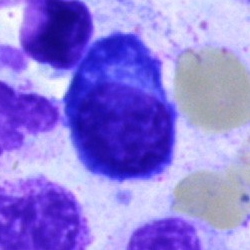

Impression — plasma cell.